Bone marrow smear.
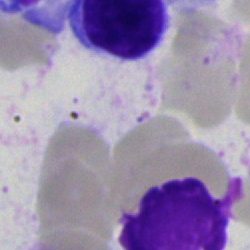Cell type — artefact.